Bone marrow smear — 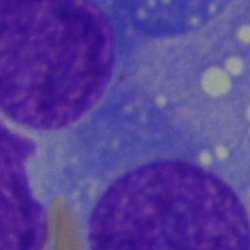

Cell — blast.